Bone marrow aspirate smear · Pappenheim-stained: 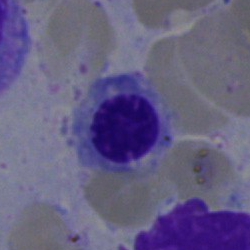 Cell = erythroblast.